Brightfield, 40× oil-immersion objective; bone marrow smear:
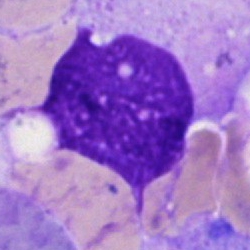Impression — artefact.